Bone marrow smear.
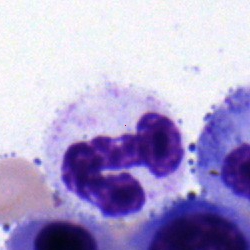 Q: What is the morphological classification of this cell?
A: Band neutrophil.